Bone marrow aspirate smear; brightfield microscopy, 40× oil immersion: 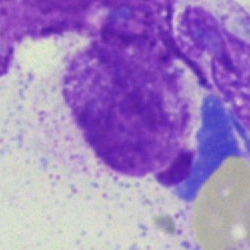
Specimen: bone marrow smear.
Cell: artefact.